250 by 250 pixels; bone marrow smear.
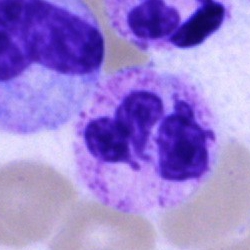
Cell at the center identified as a neutrophil (segmented).